Bone marrow aspirate smear. MGG-stained
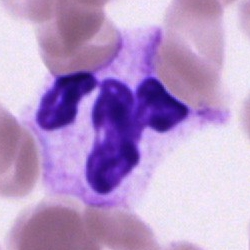
Morphology → segmented neutrophil.